Single-cell crop; bone marrow aspirate smear; May-Grünwald-Giemsa/Pappenheim stain
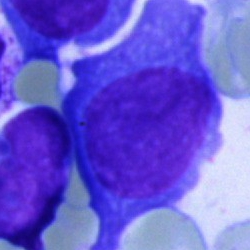
Cell — plasmacyte.